Bone marrow aspirate smear — 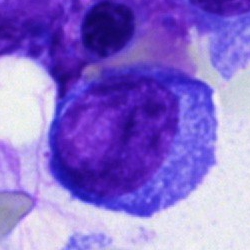Showing a blast.